Bone marrow smear: 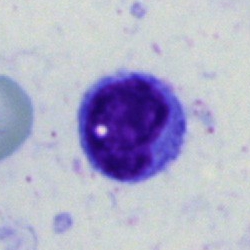Cell type — lymphocyte.